May-Grünwald-Giemsa/Pappenheim stain; bone marrow aspirate smear; brightfield microscopy, 40× oil immersion
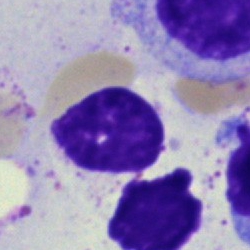 Artefact.